Bone marrow smear
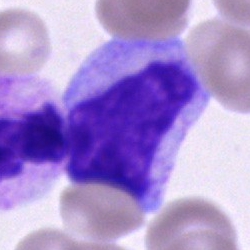

Specimen: bone marrow smear.
Morphological class: myelocyte.
Lineage: myeloid.